Bone marrow smear:
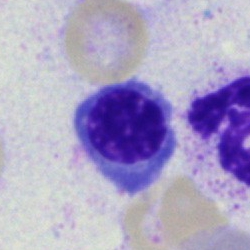
This is a nucleated red blood cell.